Bone marrow aspirate smear.
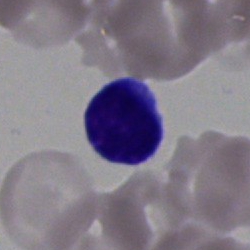
The cell type is lymphocyte.